Bone marrow aspirate smear.
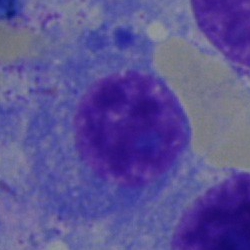
The morphological class is plasma cell.